Bone marrow aspirate smear · brightfield, 40× oil-immersion objective:
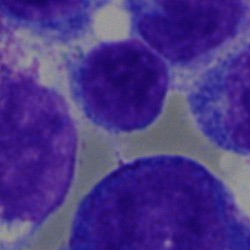
Cell type — lymphocyte.